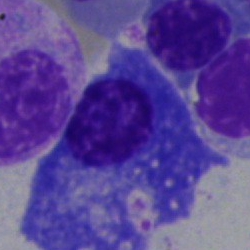 Specimen: bone marrow smear.
Cell type: plasmacyte.
Lineage: lymphoid.